Bone marrow smear · 250×250 · brightfield, 40× oil-immersion objective
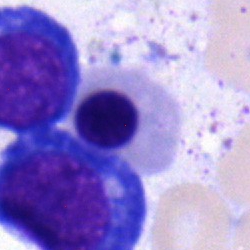
Specimen: bone marrow smear.
Cell type: nucleated red cell.